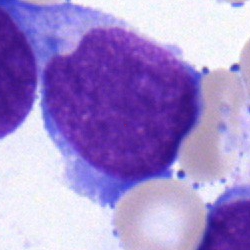Impression — blast.